Bone marrow aspirate smear
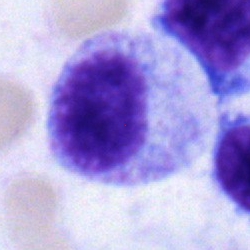

Cell — myelocyte.